Bone marrow smear
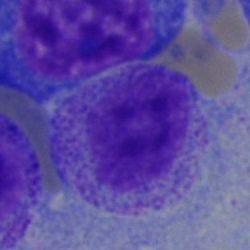

A myelocyte.